Bone marrow smear.
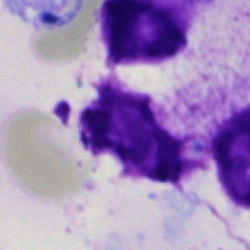 Morphological class = artifact.